Bone marrow aspirate smear:
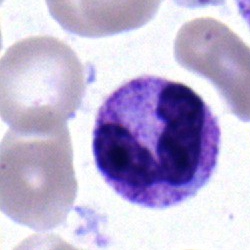 Specimen: bone marrow smear.
Cell type: segmented neutrophil.